Bone marrow smear. Single-cell crop
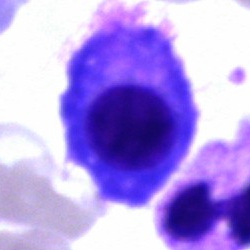A plasma cell.